250 by 250 pixels; bone marrow smear:
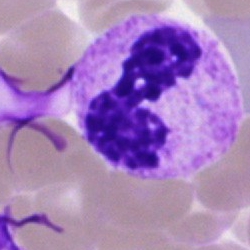

Cell: segmented neutrophil.